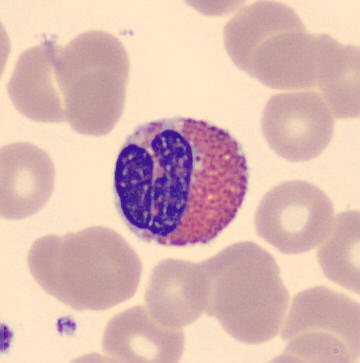Image: MGG-stained. Peripheral blood smear. Image size 360×363. The classification is eosinophilic granulocyte.